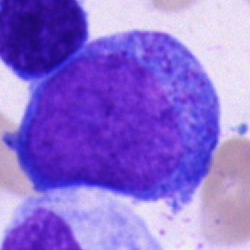
Q: What type of cell is this?
A: A promyelocyte.